Brightfield microscopy, 40× oil immersion; bone marrow smear; 250 by 250 pixels: 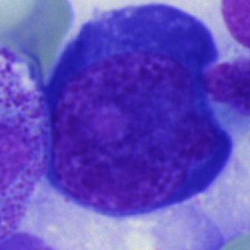
Showing a proerythroblast.